May-Grünwald-Giemsa/Pappenheim stain · bone marrow aspirate smear:
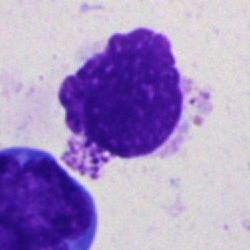

Cell type: artefact.